Bone marrow aspirate smear · brightfield, 40× oil-immersion objective · Pappenheim-stained.
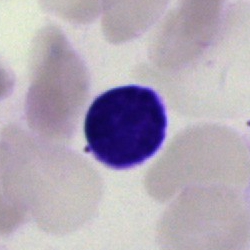Q: What type of cell is this?
A: It is a lymphocyte.